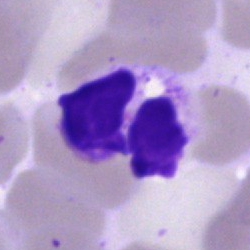Q: What is shown here?
A: It is an artifact.